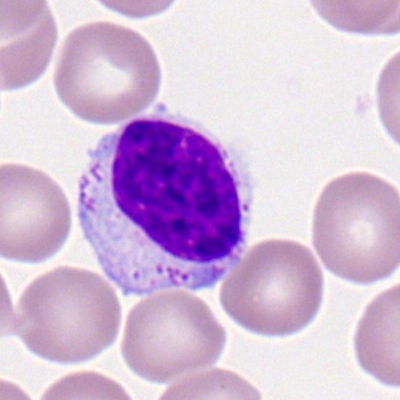Impression → typical lymphocyte.